Cropped around one cell · Romanowsky-type stain · peripheral blood smear
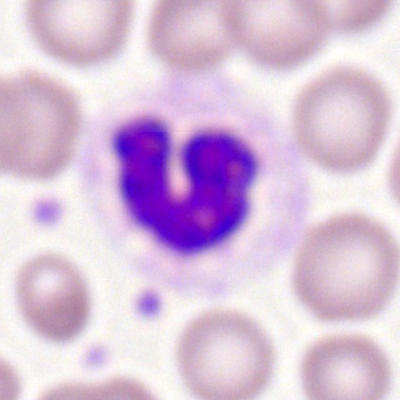 Showing a band neutrophil.